Brightfield, 100× oil-immersion objective · peripheral blood film: 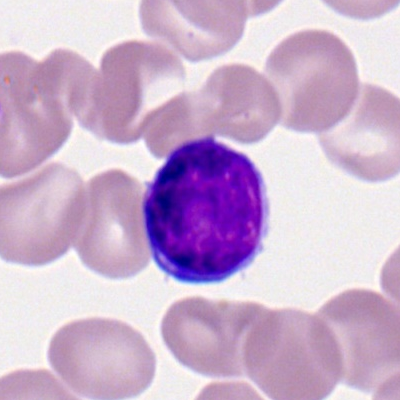 Specimen: peripheral blood smear.
Cell: typical lymphocyte.
Lineage: lymphoid.